Bone marrow aspirate smear.
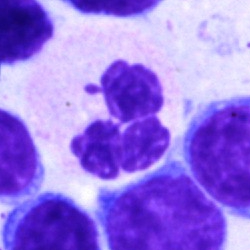

Showing a polymorphonuclear neutrophil.